MGG-stained; bone marrow aspirate smear — 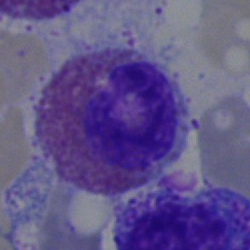 Morphology → eosinophilic granulocyte.